Bone marrow smear: 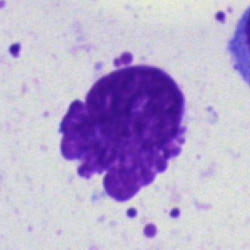 The cell is artefact.